Bone marrow smear.
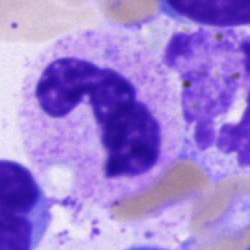

{"cell_type": "neutrophil (segmented)", "lineage": "myeloid"}